Brightfield microscopy, 40× oil immersion · bone marrow aspirate smear — 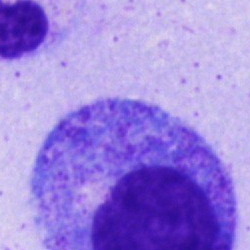The morphological class is progranulocyte.